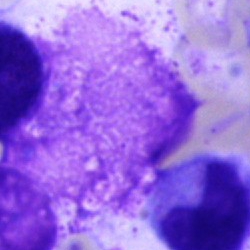

The classification is artefact.